Peripheral blood smear.
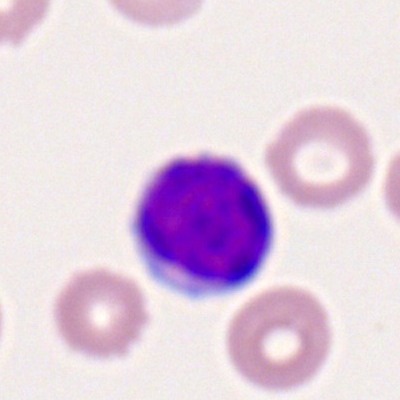
Typical lymphocyte.